Brightfield, 100× oil-immersion objective · 400 by 400 pixels · peripheral blood film.
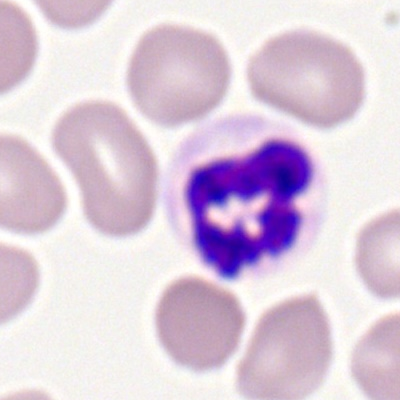

{"cell_type": "neutrophil (segmented)", "lineage": "myeloid"}